Peripheral blood smear.
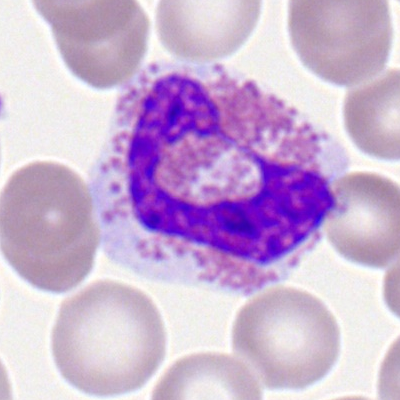
Q: What type of cell is this?
A: Eosinophilic granulocyte.